Bone marrow smear:
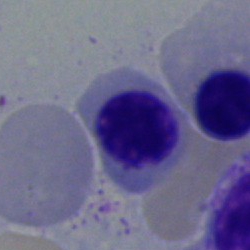Normoblast.